Single-cell crop. Bone marrow aspirate smear. May-Grünwald-Giemsa stain.
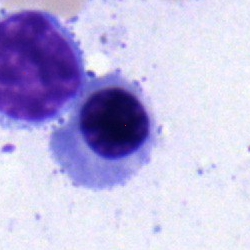

Morphological class — erythroblast.